Bone marrow smear · 40× oil immersion — 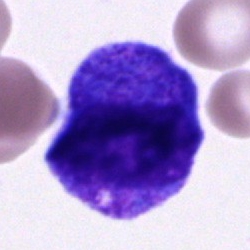
Specimen: bone marrow smear.
Cell: unidentifiable cell.